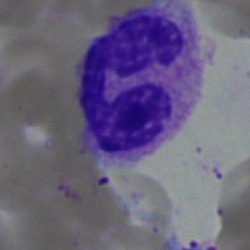

Cell type = band neutrophil.